Cell of interest centered in the field; bone marrow aspirate smear; 250 by 250 pixels: 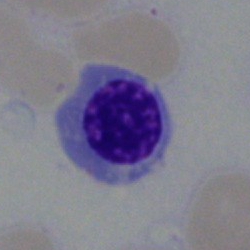

Q: What is the morphological classification of this cell?
A: Normoblast.